40× objective, oil immersion. Bone marrow aspirate smear:
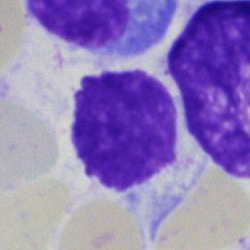 Cell type: artefact.